Bone marrow aspirate smear.
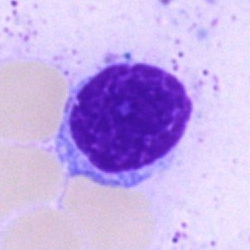

Cell type: lymphocyte.